Bone marrow smear. Image size 250×250:
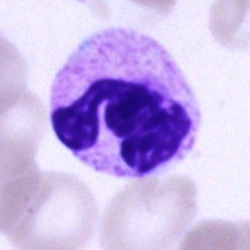

Impression — neutrophil (segmented).